Bone marrow aspirate smear · field centered on one cell — 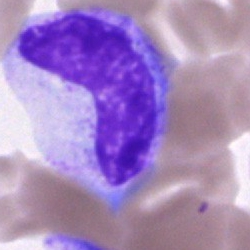Q: What is the morphological classification of this cell?
A: This is an unidentifiable cell.